Bone marrow aspirate smear.
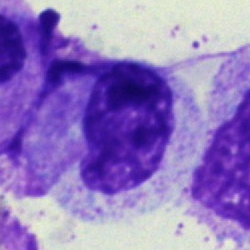
Morphological class: myelocyte.